Bone marrow smear
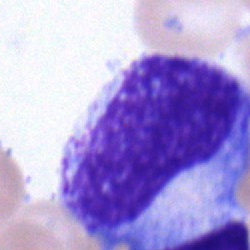

Specimen: bone marrow smear.
Classification: metamyelocyte.